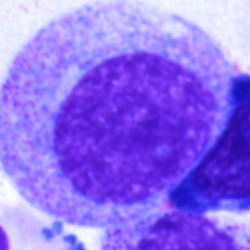

Bone marrow smear showing a myelocyte.